Bone marrow smear · cell of interest centered in the field.
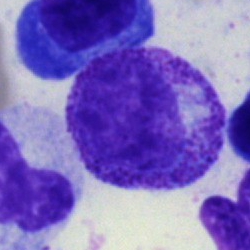 The cell shown is a myelocyte.